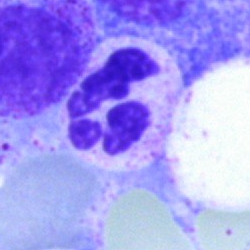
Bone marrow aspirate smear, cell at the center — neutrophil (segmented).